Field centered on one cell. Bone marrow smear. 40× objective, oil immersion — 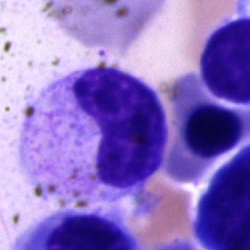 Cell type — metamyelocyte.